Bone marrow smear.
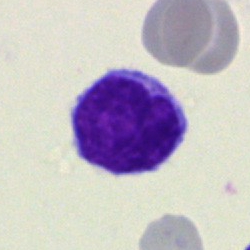
Impression — lymphocyte.